May-Grünwald-Giemsa stain; bone marrow aspirate smear — 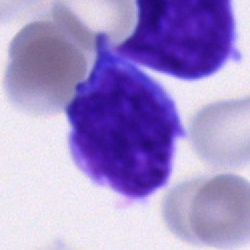 The morphological class is blast cell.